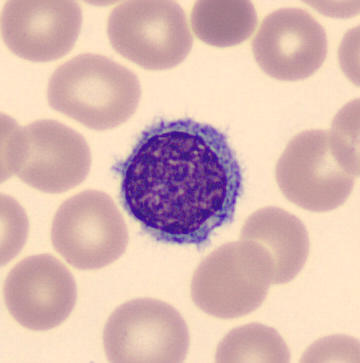
This is a lymphocyte.
Preparation: Peripheral blood smear; 360×363.